Bone marrow aspirate smear
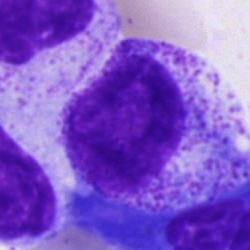
Morphology → promyelocyte.